Bone marrow aspirate smear. Cell of interest centered in the field. 250×250.
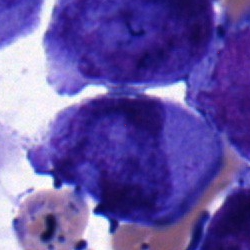

Showing a blast.